Bone marrow smear: 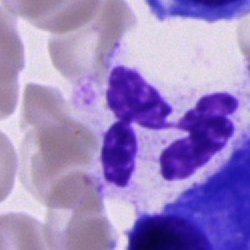 Cell: neutrophil (segmented).